Bone marrow smear:
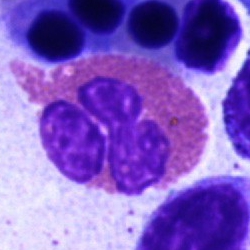
Morphological class — eosinophilic granulocyte.